Bone marrow smear:
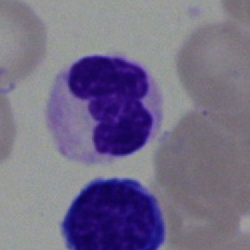 {"cell_type": "segmented neutrophil"}